Bone marrow smear; image size 250×250; May-Grünwald-Giemsa stain:
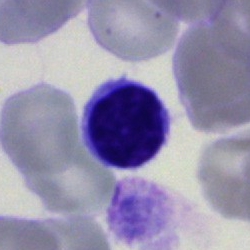 Q: Identify the cell.
A: A lymphocyte.